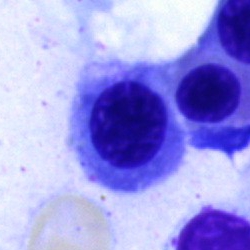

Cell = erythroblast.